Image size 250×250. Bone marrow aspirate smear:
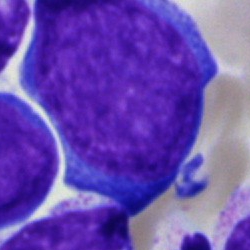 Cell at the center identified as a proerythroblast.